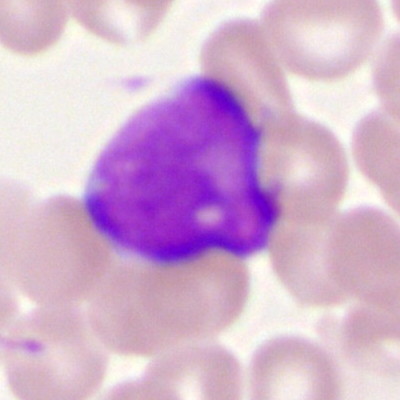

Peripheral blood film, cell at the center — myeloid blast.